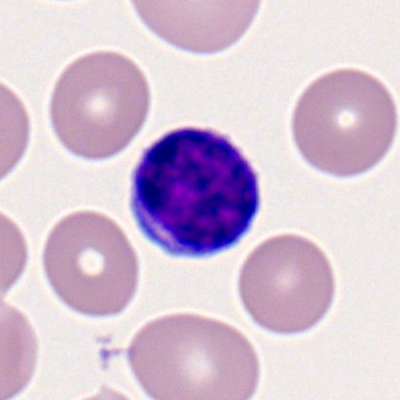 The morphological class is lymphocyte.